Bone marrow aspirate smear.
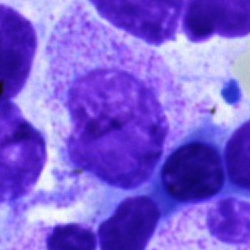

This is a metamyelocyte.